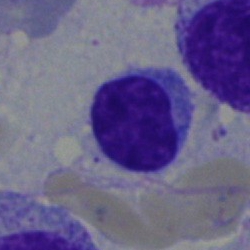
Lymphocyte.